Bone marrow aspirate smear. Brightfield microscopy, 40× oil immersion — 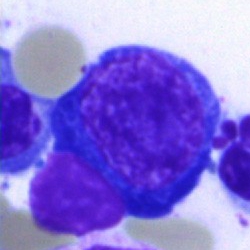
Cell = erythroblast.